Bone marrow aspirate smear — 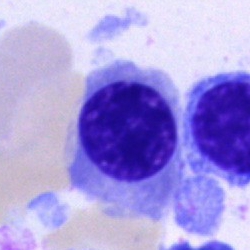 Specimen: bone marrow smear.
Morphological class: nucleated red cell.
Lineage: erythroid.